Bone marrow aspirate smear
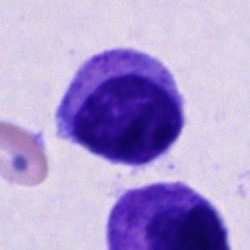Specimen: bone marrow aspirate smear.
Morphological class: unidentifiable cell.